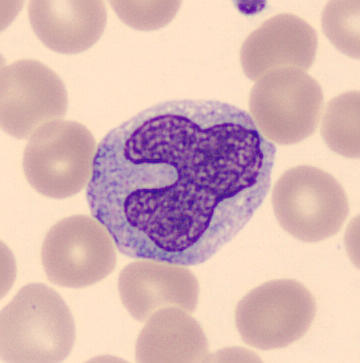Morphological class — monocyte.